Peripheral blood smear:
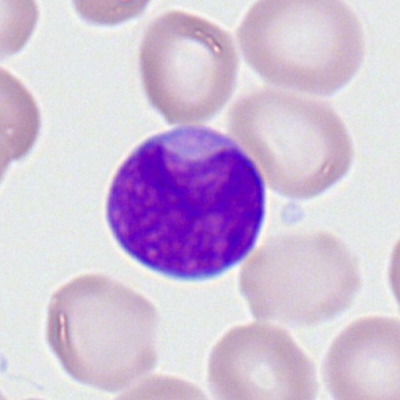 {"cell_type": "myeloblast"}